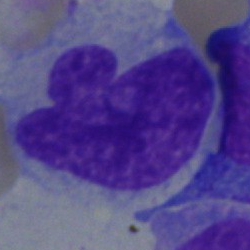
Cell type — monocyte.